Bone marrow smear; May-Grünwald-Giemsa/Pappenheim stain; cell of interest centered in the field: 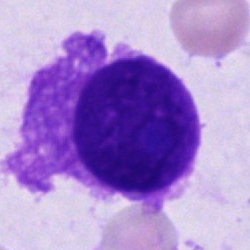

Impression → unidentifiable cell.